Bone marrow aspirate smear — 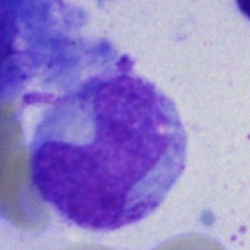

Q: What type of cell is this?
A: Band neutrophil.